Bone marrow aspirate smear. MGG-stained — 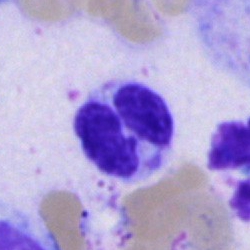 Cell type: segmented neutrophil.